Pappenheim-stained. Bone marrow smear:
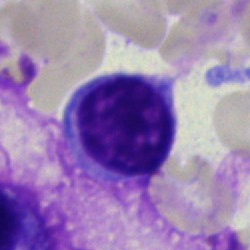This is a lymphocyte.